40× objective, oil immersion; bone marrow smear.
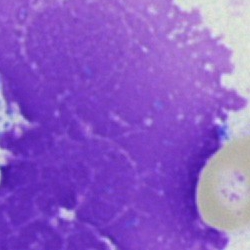
Cell type = artefact.